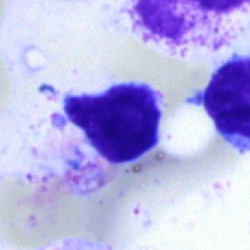{"cell_type": "lymphocyte"}